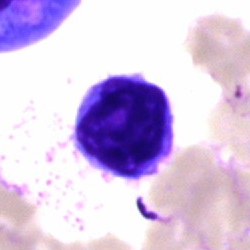

Specimen: bone marrow aspirate smear.
Cell type: lymphocyte.